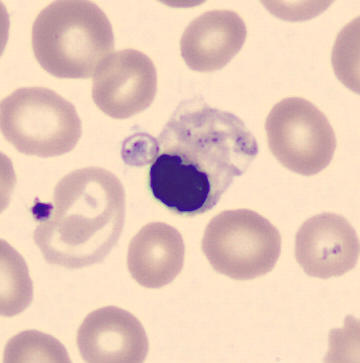

Erythroblast. Acquisition: Peripheral blood film.